250×250 px; 40× oil immersion; bone marrow smear: 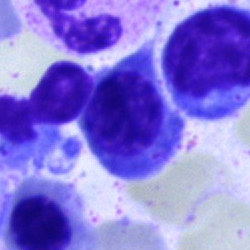Q: What is shown here?
A: It is an erythroblast.